Bone marrow smear.
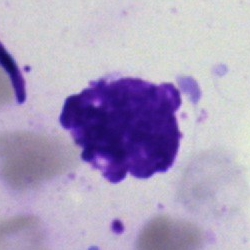The cell shown is an artifact.